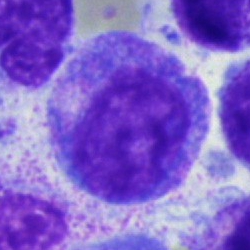Specimen: bone marrow smear.
Classification: progranulocyte.
Lineage: myeloid.